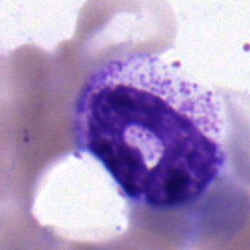 This is a segmented neutrophil.